Bone marrow aspirate smear:
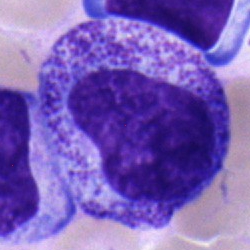

Morphology consistent with a metamyelocyte.